Peripheral blood smear.
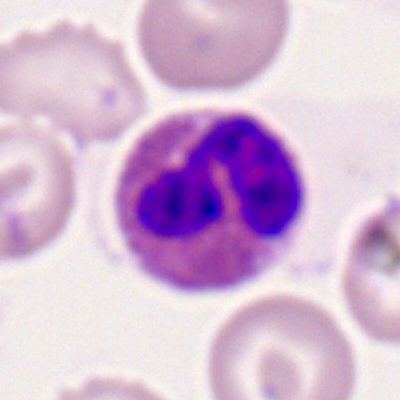 Morphology → eosinophilic granulocyte.